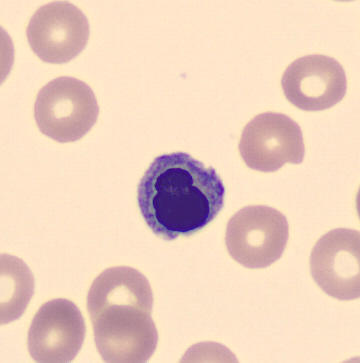Image: Cell of interest centered in the field. Specimen: peripheral blood film.
Classification: erythroblast.